Bone marrow smear — 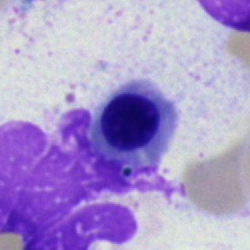This is an erythroblast.